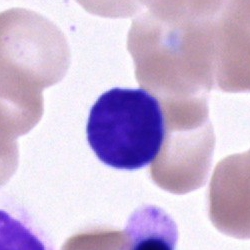 A lymphocyte on a bone marrow smear.